Peripheral blood film.
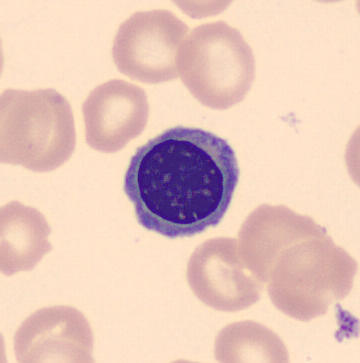

Specimen: peripheral blood film.
Morphological class: normoblast.
Lineage: erythroid.